Bone marrow smear.
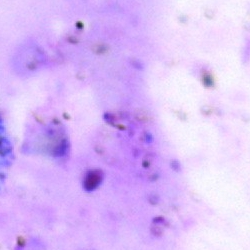
Impression → artefact.